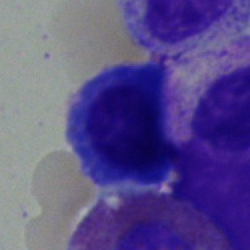

Morphology consistent with a nucleated red cell.